250×250; bone marrow smear; Pappenheim-stained.
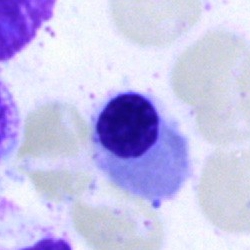Specimen: bone marrow smear.
Morphological class: erythroblast.